Peripheral blood film; single-cell crop — 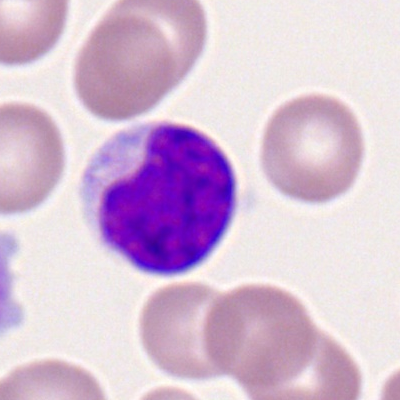
This is a lymphocyte.